MGG-stained · bone marrow aspirate smear: 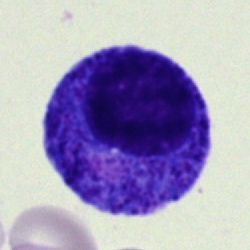
Q: What cell is this?
A: Progranulocyte.